Bone marrow aspirate smear:
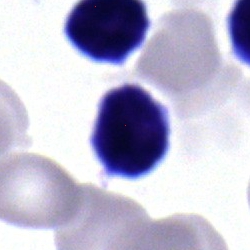 Morphological class = lymphocyte.